Bone marrow aspirate smear: 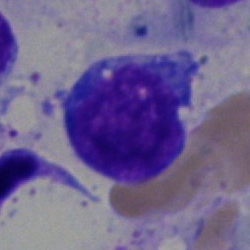

Lymphocyte.